MGG-stained · bone marrow aspirate smear:
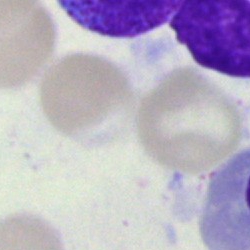
Q: What is shown here?
A: An artefact.